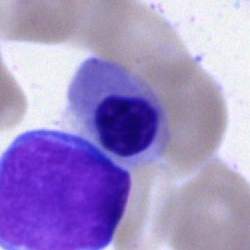

The cell type is normoblast.